Peripheral blood smear. 400 by 400 pixels: 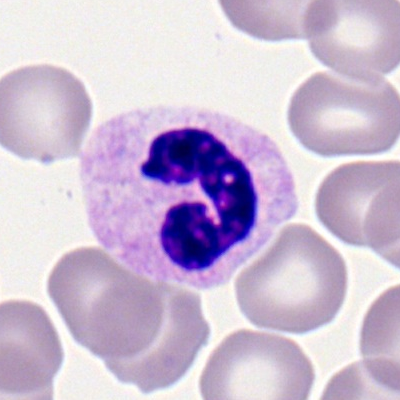 Classification: polymorphonuclear neutrophil.